Pappenheim-stained · bone marrow aspirate smear:
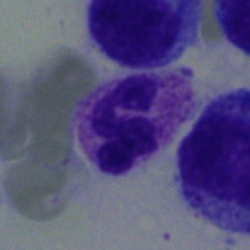

Morphology consistent with a neutrophil (segmented).